Bone marrow aspirate smear; brightfield microscopy, 40× oil immersion
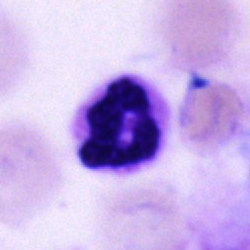

Specimen: bone marrow smear.
Morphological class: neutrophil (segmented).
Lineage: myeloid.